Pappenheim-stained; bone marrow aspirate smear; 40× objective, oil immersion.
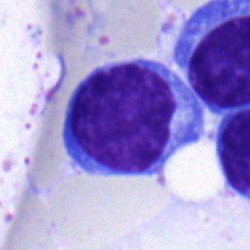
Cell type: lymphocyte.